Bone marrow smear; 40× oil immersion; cell of interest centered in the field.
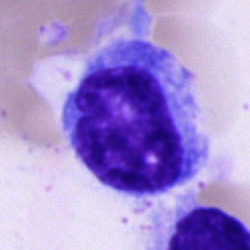Specimen: bone marrow smear.
Cell type: monocyte.
Lineage: myeloid.